Bone marrow aspirate smear
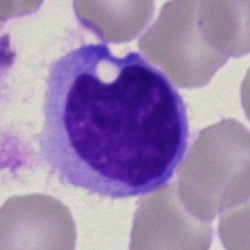

Morphological class: lymphocyte.